Bone marrow aspirate smear
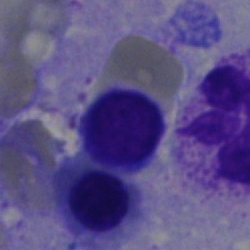 The cell type is lymphocyte.